Single-cell crop. Bone marrow smear:
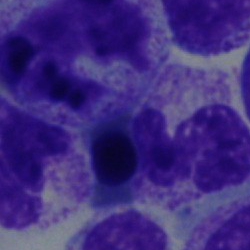Q: Identify the cell.
A: This is a nucleated red blood cell.